Bone marrow aspirate smear — 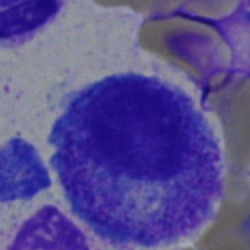 Specimen: bone marrow smear.
Morphological class: myelocyte.
Lineage: myeloid.